250×250. Brightfield, 40× oil-immersion objective. Bone marrow aspirate smear:
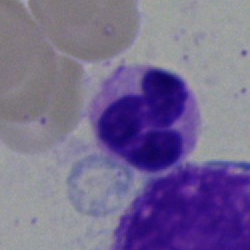
Q: Identify the cell.
A: A polymorphonuclear neutrophil.